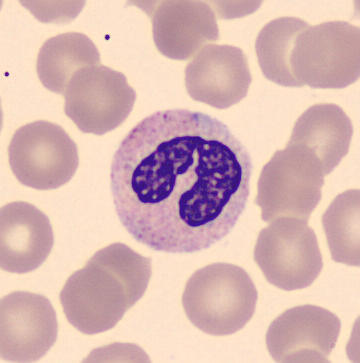The classification is segmented neutrophil.